Bone marrow smear: 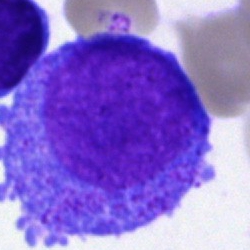 Impression → progranulocyte.